Peripheral blood smear · single-cell crop
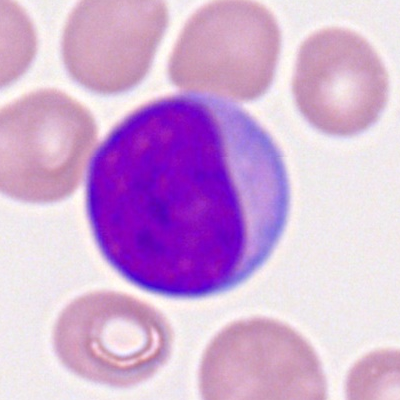 Cell at the center identified as a myeloblast.